Bone marrow aspirate smear · field centered on one cell
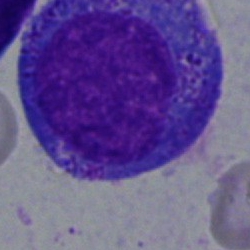 {"cell_type": "progranulocyte"}